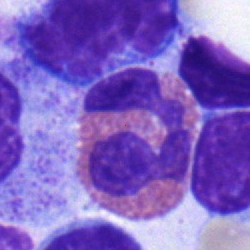 Specimen: bone marrow aspirate smear.
Morphological class: eosinophilic granulocyte.
Lineage: myeloid.